Brightfield microscopy, 40× oil immersion · bone marrow smear.
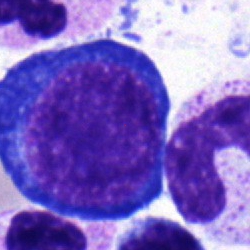
This is a nucleated red cell.